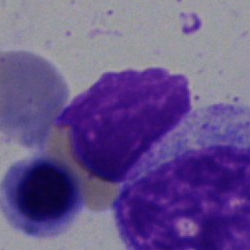
Bone marrow smear showing an artefact.